Bone marrow smear — 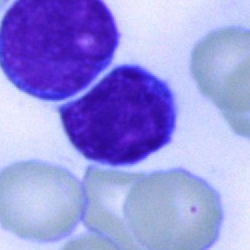

Classification: lymphocyte.